Bone marrow smear:
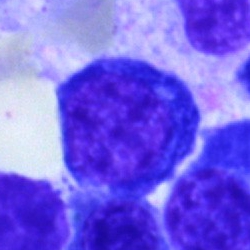

The cell shown is a normoblast.